Bone marrow smear · field centered on one cell · 40× oil immersion — 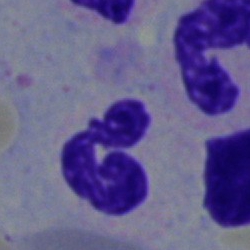

This is a segmented neutrophil.